Bone marrow aspirate smear — 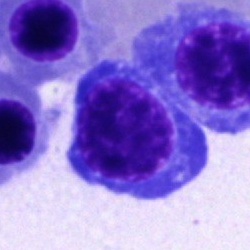Q: Identify the cell.
A: A nucleated red cell.